May-Grünwald-Giemsa/Pappenheim stain. Bone marrow aspirate smear:
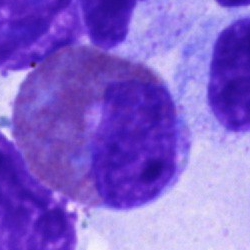
Q: What is the morphological classification of this cell?
A: This is an eosinophil.